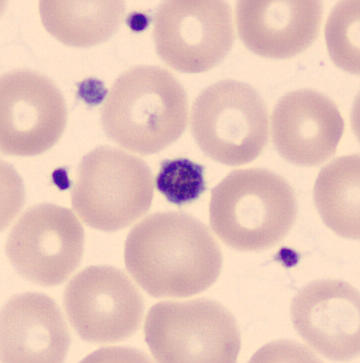Cell type — platelet.
Peripheral blood film.